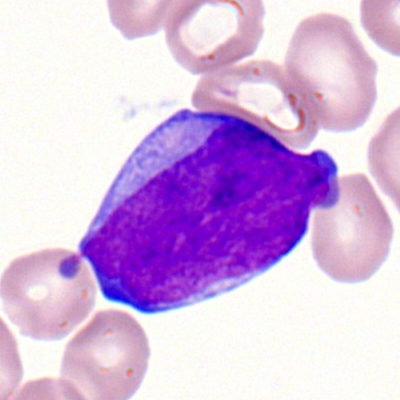

Cell type = myeloid blast.